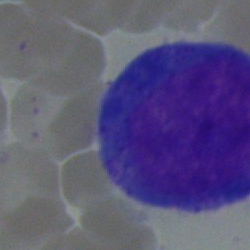 Cell = promyelocyte.